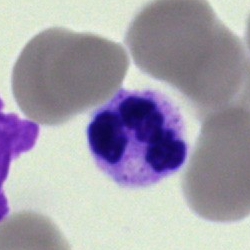
Morphology consistent with a segmented neutrophil.